Romanowsky stain; peripheral blood film: 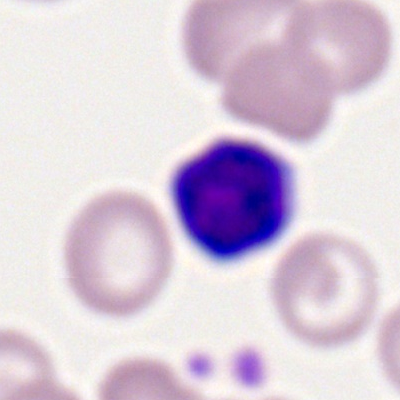
Classification: lymphocyte.